Bone marrow smear. Single-cell crop. 250×250:
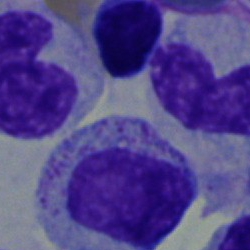 Morphology consistent with a myelocyte.